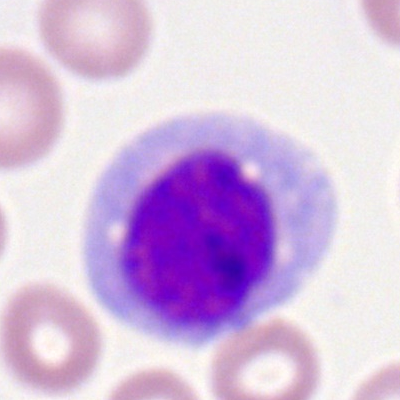 Specimen: peripheral blood smear.
Morphological class: monocyte.
Lineage: myeloid.